Brightfield, 40× oil-immersion objective; field centered on one cell; bone marrow aspirate smear:
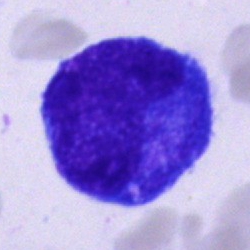The classification is unidentifiable cell.